Bone marrow smear; May-Grünwald-Giemsa/Pappenheim stain:
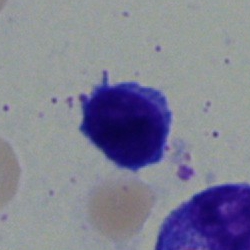

This is a lymphocyte.